MGG-stained. 250×250 px. Bone marrow aspirate smear — 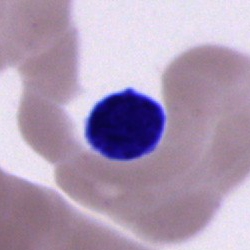
Q: What type of cell is this?
A: Lymphocyte.